Bone marrow smear:
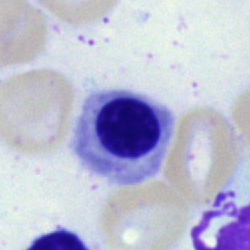 Showing a normoblast.